Pappenheim-stained · field centered on one cell · bone marrow smear — 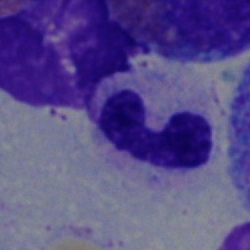
A stab cell.